Bone marrow smear. Image size 250×250. MGG-stained:
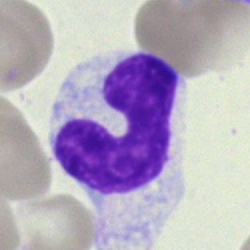Specimen: bone marrow aspirate smear.
Morphological class: band-form neutrophil.
Lineage: myeloid.